Peripheral blood film.
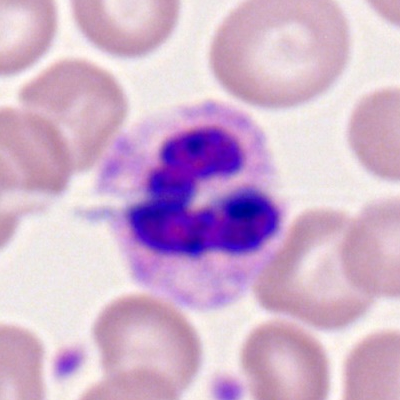

Classification: band neutrophil.